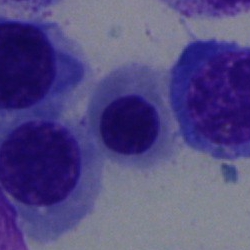
Showing a nucleated red blood cell.